Peripheral blood smear.
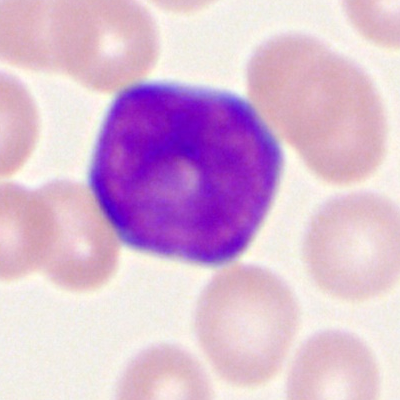Myeloblast.